Bone marrow smear · 40× objective, oil immersion — 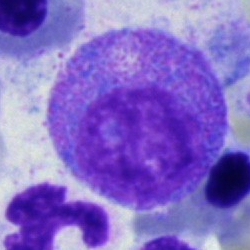
Morphological class — promyelocyte.